Brightfield, 40× oil-immersion objective · bone marrow smear.
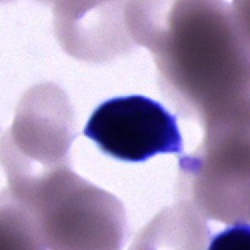

The classification is unidentifiable cell.